Bone marrow smear.
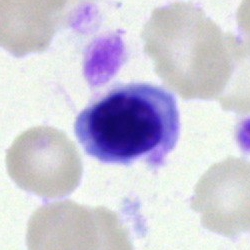Q: What cell is this?
A: It is a nucleated red blood cell.